Image size 250×250; bone marrow smear; cell of interest centered in the field.
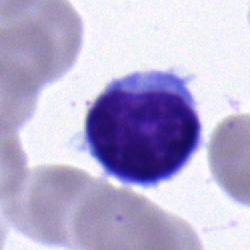
Morphology — lymphocyte.